Peripheral blood film · image size 400×400 · Romanowsky stain — 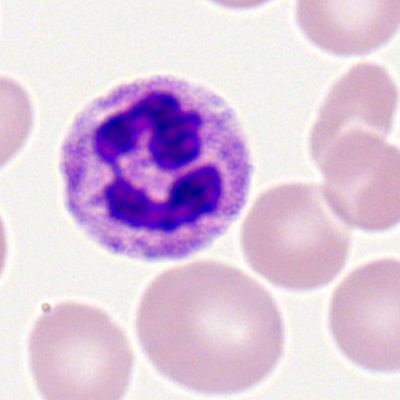

Morphology consistent with a segmented neutrophil.